Cell of interest centered in the field · bone marrow smear — 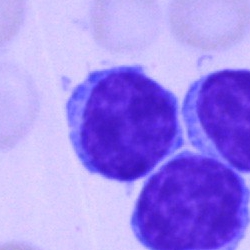 Impression — lymphocyte.